Bone marrow smear. MGG-stained: 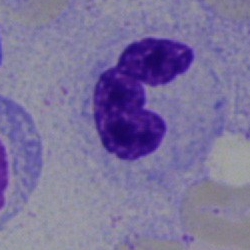The morphological class is polymorphonuclear neutrophil.